Bone marrow aspirate smear.
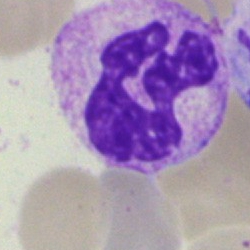Polymorphonuclear neutrophil.